Bone marrow smear — 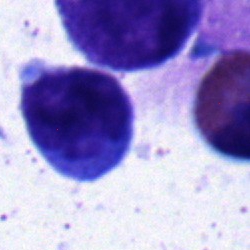 {"cell_type": "eosinophil", "lineage": "myeloid"}